Bone marrow aspirate smear — 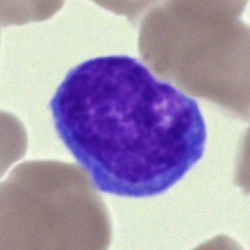 Classification = lymphocyte.